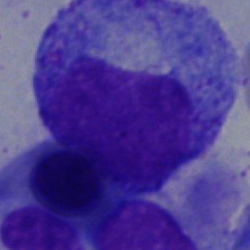
Bone marrow smear showing a progranulocyte.